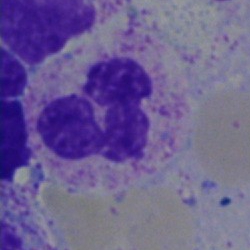Specimen: bone marrow aspirate smear.
Cell type: segmented neutrophil.
Lineage: myeloid.